Peripheral blood smear: 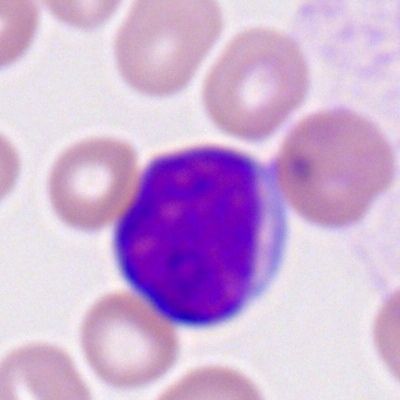Cell at the center identified as a myeloid blast.